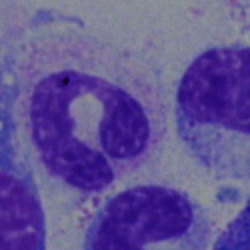The cell type is segmented neutrophil.